Bone marrow smear — 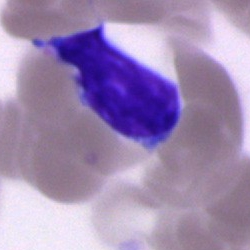 Q: Identify the cell.
A: This is a lymphocyte.